Bone marrow smear: 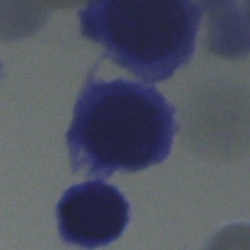 The cell type is erythroblast.